Bone marrow aspirate smear: 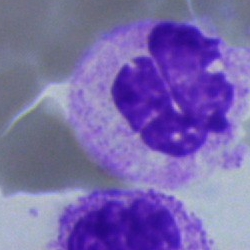{"cell_type": "neutrophil (segmented)", "lineage": "myeloid"}